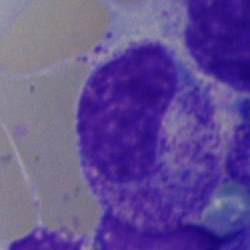

Classification: metamyelocyte.